Bone marrow aspirate smear. Brightfield, 40× oil-immersion objective:
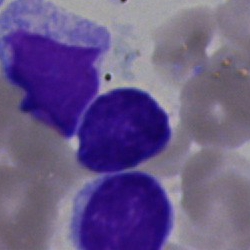
Cell — lymphocyte.